Bone marrow aspirate smear: 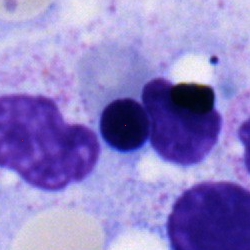
Morphology — nucleated red cell.